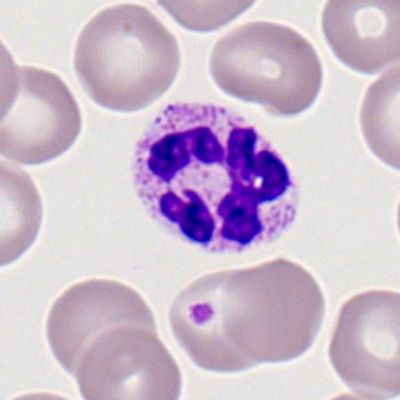 Specimen: peripheral blood smear.
Morphological class: neutrophil (segmented).
Lineage: myeloid.